Brightfield microscopy, 40× oil immersion · bone marrow smear.
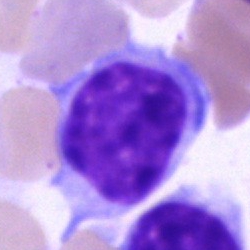This is a lymphocyte.